Bone marrow aspirate smear — 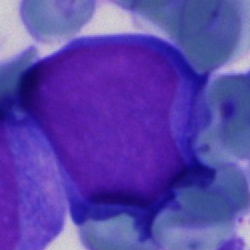
Specimen: bone marrow smear.
Cell: blast.